Bone marrow aspirate smear — 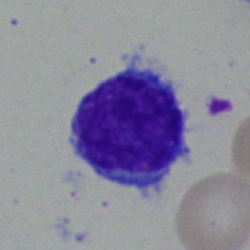

Morphological class: lymphocyte.